40× objective, oil immersion · Pappenheim-stained · bone marrow smear
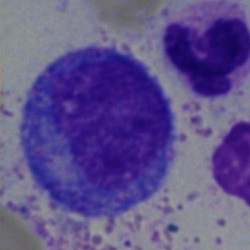

Promyelocyte.